Bone marrow aspirate smear.
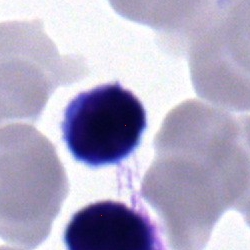
Classification: lymphocyte.